Bone marrow smear
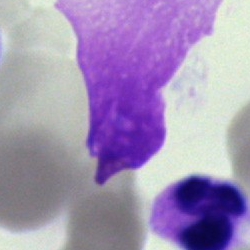

Impression → artefact.